Bone marrow aspirate smear · 40× oil immersion.
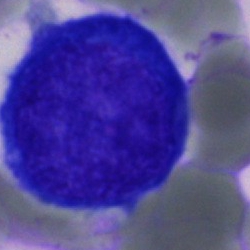Specimen: bone marrow smear.
Classification: blast.